Bone marrow aspirate smear: 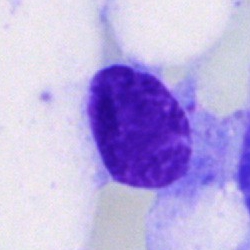Specimen: bone marrow aspirate smear.
Cell: artifact.